Bone marrow smear
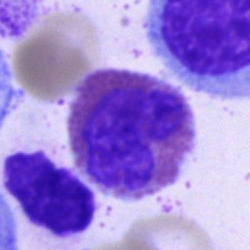 This is an eosinophilic granulocyte.